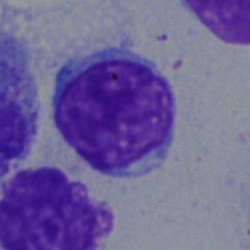 Cell = lymphocyte.